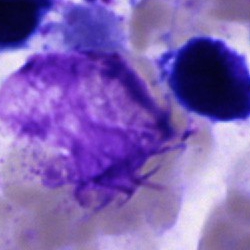 Cell type = artifact.